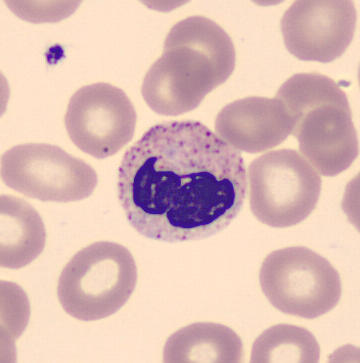 Identified as a polymorphonuclear neutrophil.
Image: Peripheral blood film.